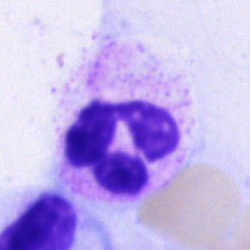Q: What is shown here?
A: Segmented neutrophil.